Field centered on one cell; bone marrow aspirate smear; 40× oil immersion:
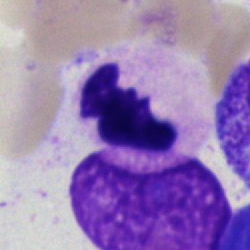

Morphology → neutrophil (segmented).